Cell of interest centered in the field; bone marrow smear
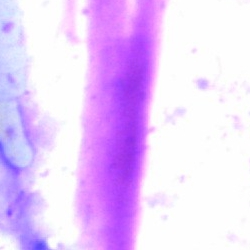
Q: What is shown here?
A: An artifact.